Bone marrow smear.
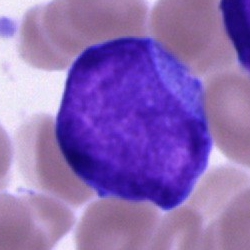
Cell: blast.